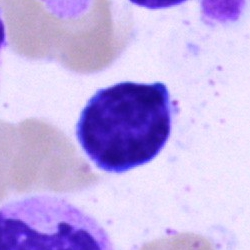 The cell is lymphocyte.